Bone marrow aspirate smear
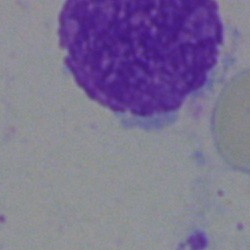Cell type — artefact.